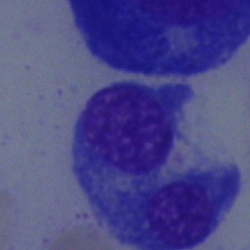

Bone marrow smear showing a nucleated red cell.